Bone marrow smear; 250×250 px: 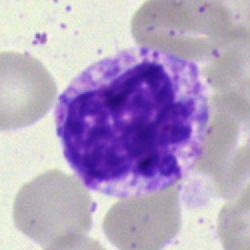 Impression — basophilic granulocyte.